Bone marrow aspirate smear
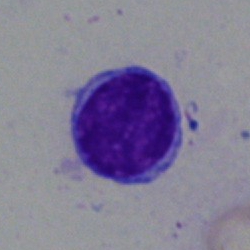 Q: What is shown here?
A: Lymphocyte.